Single-cell crop. Bone marrow smear. MGG-stained
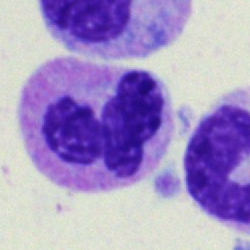
This is a polymorphonuclear neutrophil.